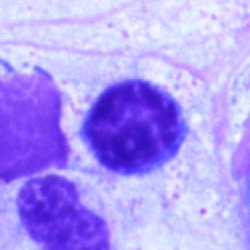Impression — lymphocyte.